250 by 250 pixels · single-cell crop · bone marrow aspirate smear.
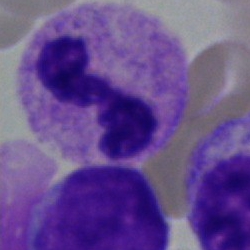

Classification — neutrophil (segmented).